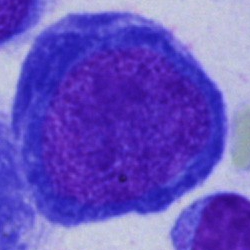 Bone marrow smear showing a proerythroblast.